40× oil immersion. Bone marrow aspirate smear — 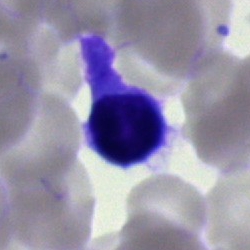 This is a lymphocyte.